Bone marrow smear
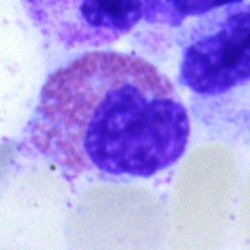 This is an eosinophil.